Bone marrow aspirate smear · field centered on one cell · 250×250 px:
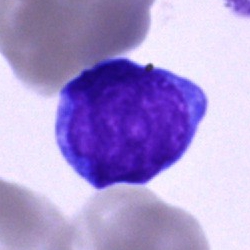Specimen: bone marrow aspirate smear.
Cell: blast.